250×250 · bone marrow smear: 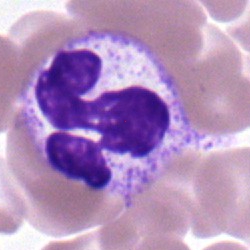
The cell shown is a polymorphonuclear neutrophil.